250×250; bone marrow smear; field centered on one cell:
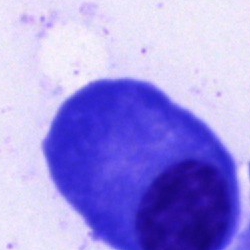Impression — plasmacyte.